Peripheral blood film · 400 by 400 pixels:
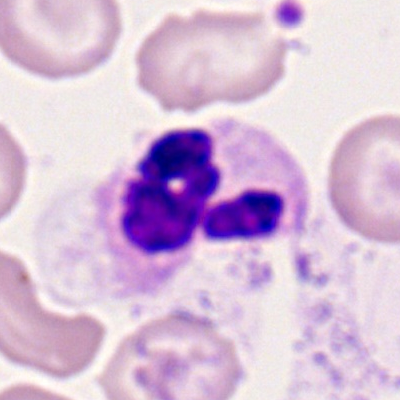 {"cell_type": "segmented neutrophil", "lineage": "myeloid"}